Peripheral blood film:
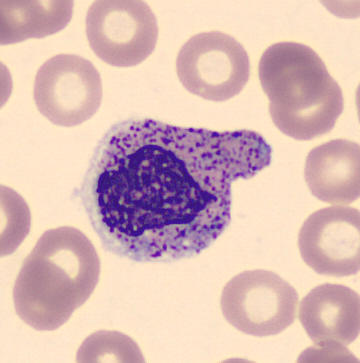

Specimen: peripheral blood smear.
Cell: metamyelocyte.